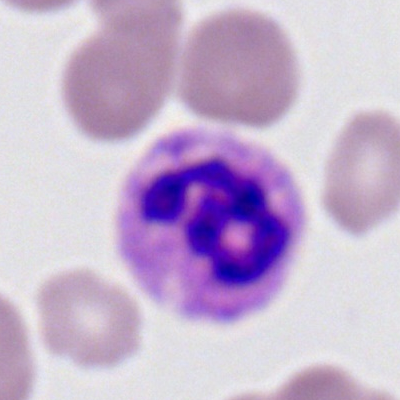A segmented neutrophil.